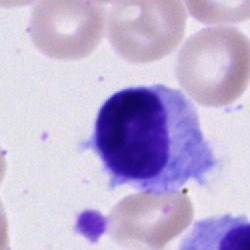This is a lymphocyte.